Bone marrow aspirate smear; cropped around one cell; Pappenheim-stained:
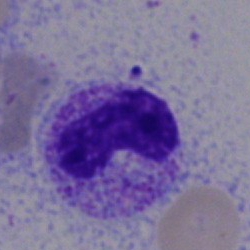Neutrophil (band).